Bone marrow aspirate smear. Cropped around one cell
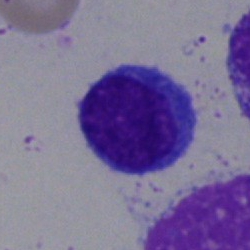

A lymphocyte.